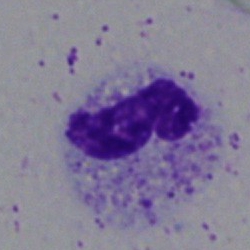Specimen: bone marrow aspirate smear.
Cell: segmented neutrophil.